Bone marrow aspirate smear — 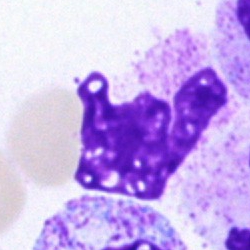This is an artifact.